Bone marrow aspirate smear. 250 by 250 pixels — 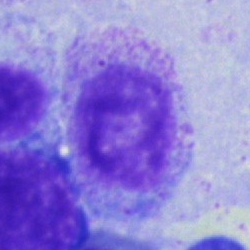 Q: What cell is this?
A: Myelocyte.